Bone marrow aspirate smear · single-cell crop
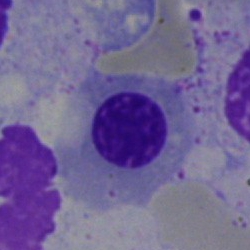

The morphological class is nucleated red blood cell.